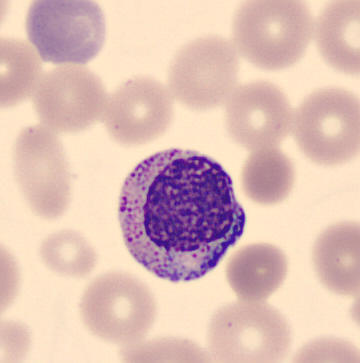 The cell shown is a myelocyte. Peripheral blood smear · May-Grünwald-Giemsa-stained.